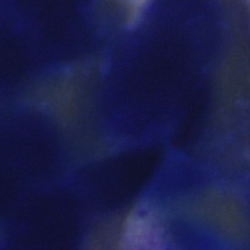Cell type: artifact.